Bone marrow aspirate smear:
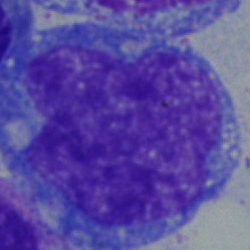
Cell type: blast.